Single-cell crop. Bone marrow smear
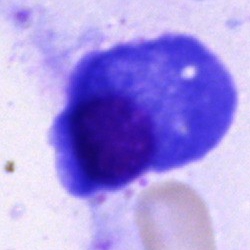Q: Identify the cell.
A: This is a plasma cell.